Bone marrow smear; field centered on one cell
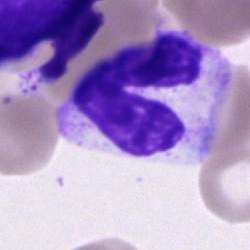
This is a band-form neutrophil.